Bone marrow aspirate smear — 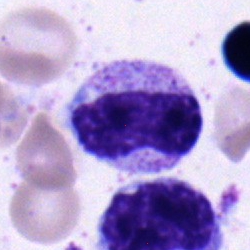

Q: Which cell type is shown here?
A: This is a metamyelocyte.